Bone marrow aspirate smear. Single-cell crop. Brightfield, 40× oil-immersion objective: 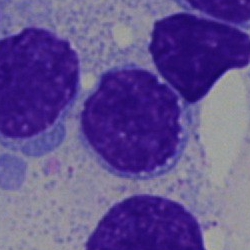
{"cell_type": "lymphocyte", "lineage": "lymphoid"}